Bone marrow aspirate smear
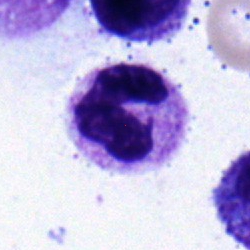
{"cell_type": "stab cell"}